May-Grünwald-Giemsa/Pappenheim stain · bone marrow smear · 250 by 250 pixels: 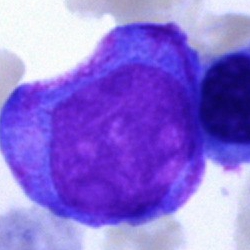Specimen: bone marrow aspirate smear.
Morphological class: blast.